Bone marrow aspirate smear: 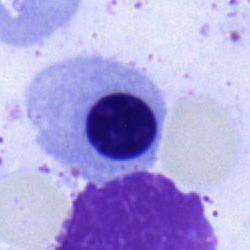Specimen: bone marrow aspirate smear.
Cell: nucleated red cell.
Lineage: erythroid.